Bone marrow smear — 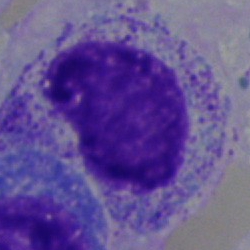

Cell = myelocyte.